May-Grünwald-Giemsa stain · bone marrow smear.
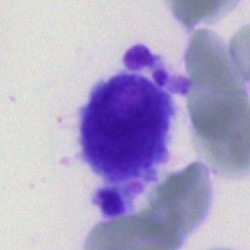
Specimen: bone marrow aspirate smear.
Classification: artifact.